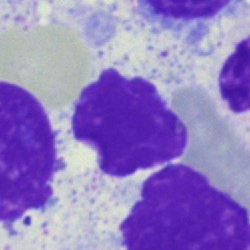 Cell at the center identified as an artifact.